Bone marrow smear — 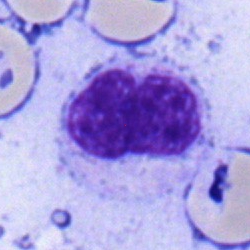
Morphological class — stab cell.